Bone marrow smear:
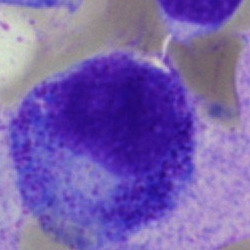
Impression — progranulocyte.